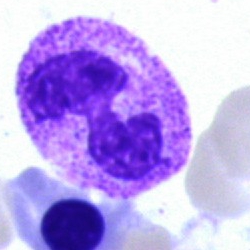Q: Which cell type is shown here?
A: Polymorphonuclear neutrophil.